Bone marrow aspirate smear.
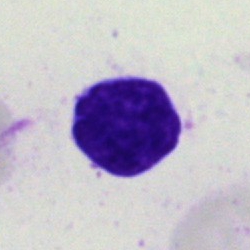

Classification = artifact.